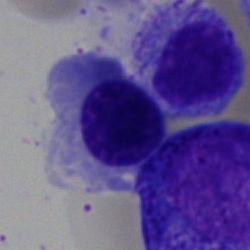 Showing a nucleated red blood cell.